Bone marrow aspirate smear · 250×250 px · cell of interest centered in the field:
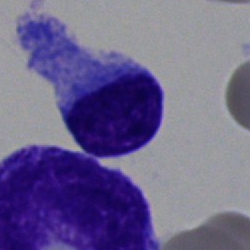

Specimen: bone marrow aspirate smear.
Cell type: lymphocyte.